Bone marrow aspirate smear; cropped around one cell
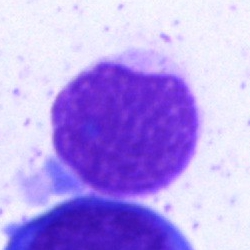
Q: What is shown here?
A: This is an artifact.